Pappenheim-stained; 250×250 px; bone marrow smear — 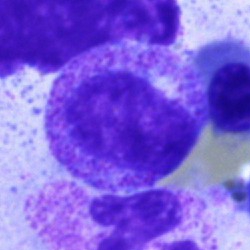
Cell at the center identified as a myelocyte.